Bone marrow aspirate smear.
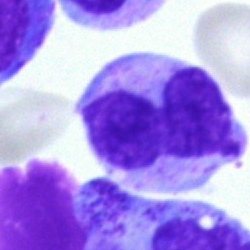
Showing a stab cell.